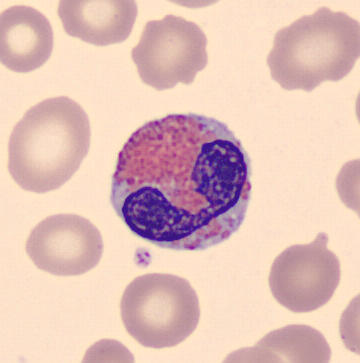The cell shown is an eosinophilic granulocyte.

Preparation: Peripheral blood film.